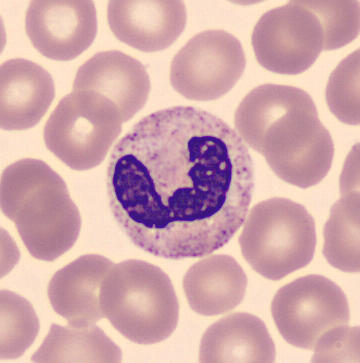
{"cell_type": "neutrophil (band)", "lineage": "myeloid"}
Peripheral blood film.